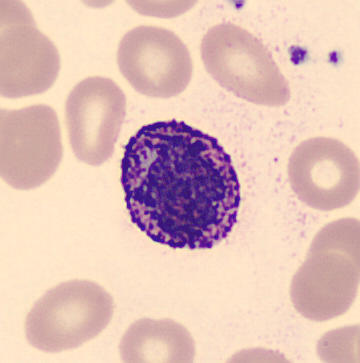

Image: Peripheral blood smear.

Classification: basophil.